Bone marrow aspirate smear; 40× objective, oil immersion; May-Grünwald-Giemsa/Pappenheim stain — 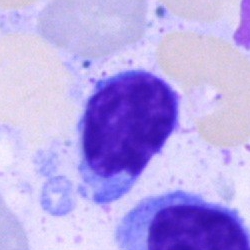

The cell type is lymphocyte.